Cell of interest centered in the field; bone marrow smear: 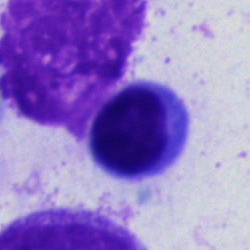Q: What is the morphological classification of this cell?
A: This is a lymphocyte.